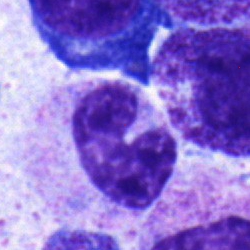Morphological class: band neutrophil.